40× objective, oil immersion · bone marrow aspirate smear — 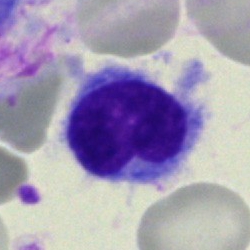 Hairy cell.